Cell of interest centered in the field; bone marrow aspirate smear; brightfield, 40× oil-immersion objective:
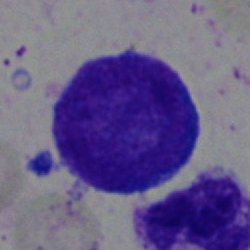 A blast cell.